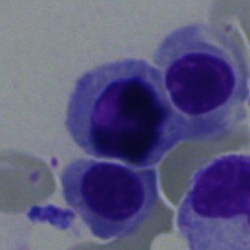Showing an erythroblast.